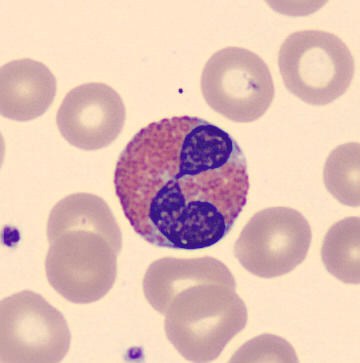 Impression → eosinophil.